Bone marrow smear; 40× objective, oil immersion — 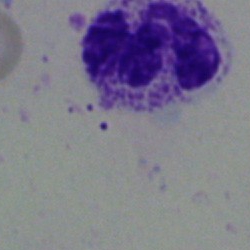
Morphological class: segmented neutrophil.